Bone marrow aspirate smear · cropped around one cell — 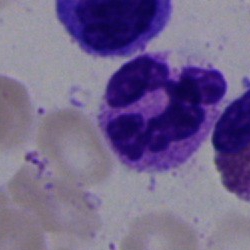
Cell = neutrophil (segmented).